40× oil immersion · bone marrow smear
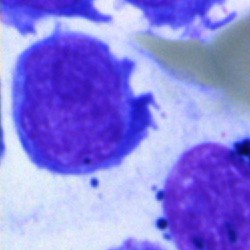Q: Identify the cell.
A: This is a blast.